Peripheral blood film
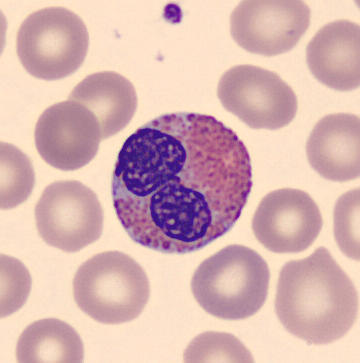Showing an eosinophilic granulocyte.